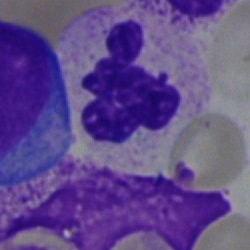 Bone marrow smear showing a polymorphonuclear neutrophil.